Bone marrow aspirate smear · 250×250:
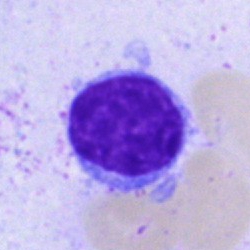 The cell is lymphocyte.